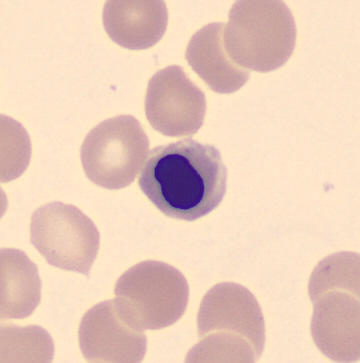
Identified as a normoblast.
Image: Peripheral blood film · imaged on a CellaVision DM96 analyser.